Bone marrow aspirate smear
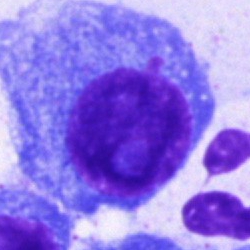 Q: What is shown here?
A: It is a plasma cell.